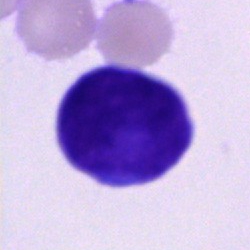Classification — artifact.